Bone marrow aspirate smear — 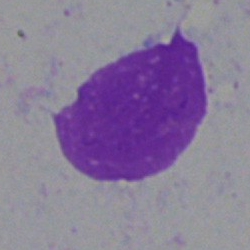
Classification = artifact.